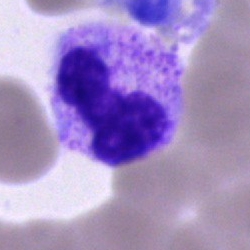

A segmented neutrophil on a bone marrow smear.